Bone marrow aspirate smear
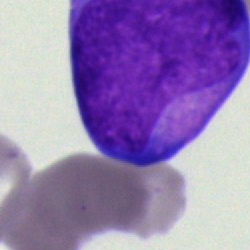A blast cell.